Bone marrow aspirate smear:
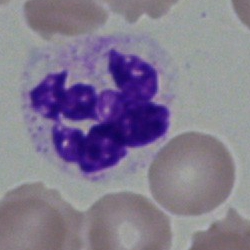
This is a segmented neutrophil.